Bone marrow smear.
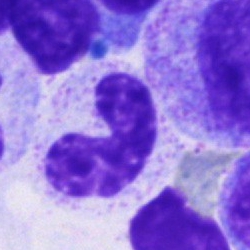
{"cell_type": "band-form neutrophil", "lineage": "myeloid"}